Bone marrow aspirate smear · brightfield microscopy, 40× oil immersion.
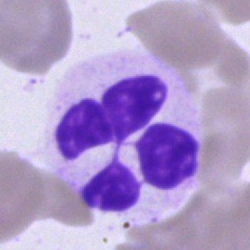 This is a polymorphonuclear neutrophil.